Bone marrow aspirate smear
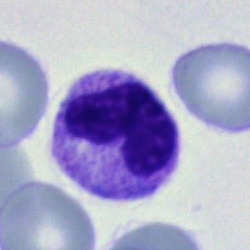

Classification: band-form neutrophil.